Brightfield microscopy, 40× oil immersion · bone marrow smear: 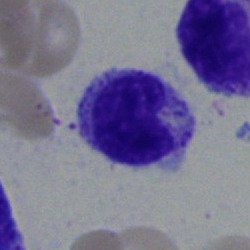 Specimen: bone marrow smear.
Morphological class: lymphocyte.